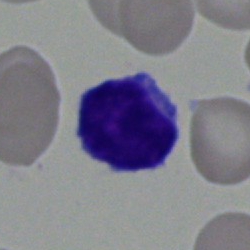A lymphocyte.